Bone marrow aspirate smear:
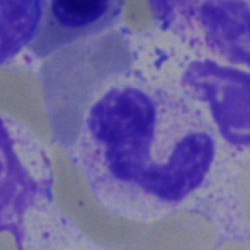

Cell type: segmented neutrophil.